Bone marrow smear — 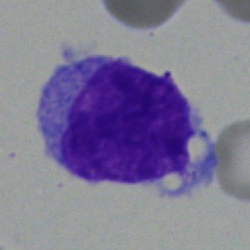
Blast cell.